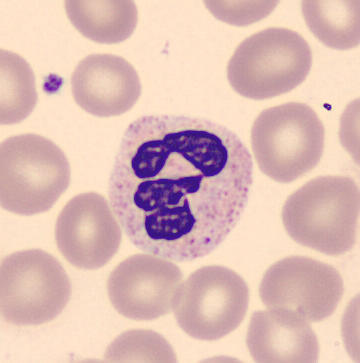
Impression → neutrophil (segmented).